Bone marrow smear: 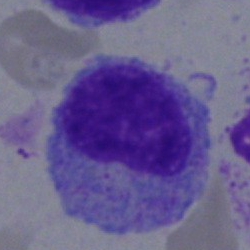Myelocyte.